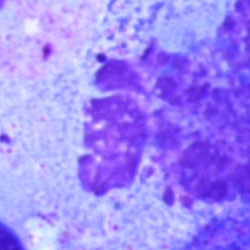
Single-cell crop from a bone marrow smear: artifact.